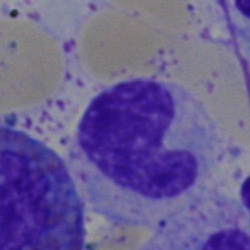 Q: What type of cell is this?
A: A stab cell.